Bone marrow smear:
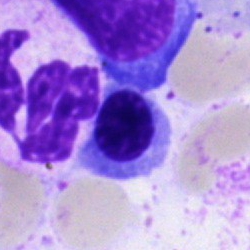

Showing a nucleated red blood cell.